Bone marrow aspirate smear.
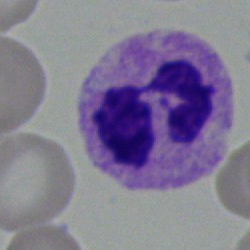 This is a segmented neutrophil.